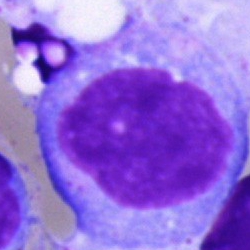
Q: What cell is this?
A: This is a blast cell.